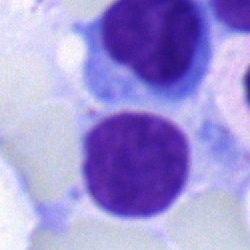
Cell at the center identified as a lymphocyte.